250×250 px; bone marrow smear.
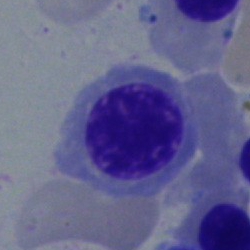Cell: normoblast.